250×250 px; bone marrow aspirate smear
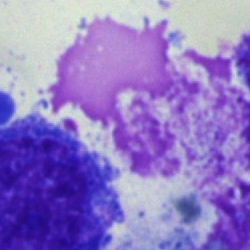
Cell at the center identified as an artifact.